Cropped around one cell. Bone marrow aspirate smear.
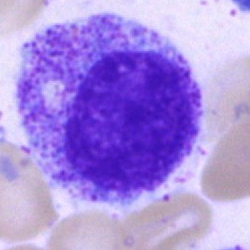
Impression — progranulocyte.